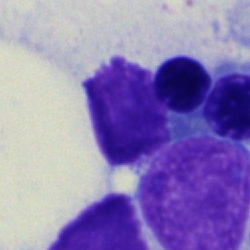 Nucleated red blood cell.